Bone marrow smear
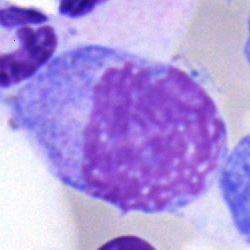 Cell — monocyte.